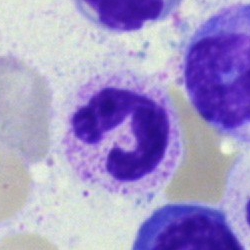{"cell_type": "neutrophil (segmented)"}